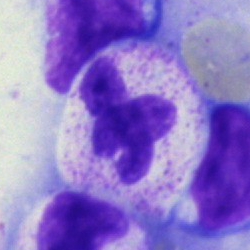Q: What is the morphological classification of this cell?
A: This is a segmented neutrophil.